250×250; bone marrow smear; MGG-stained
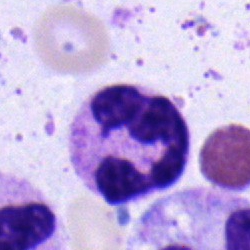

Specimen: bone marrow smear.
Morphological class: neutrophil (segmented).
Lineage: myeloid.